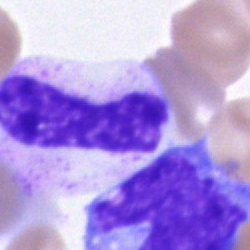
Showing a band neutrophil.